Bone marrow aspirate smear — 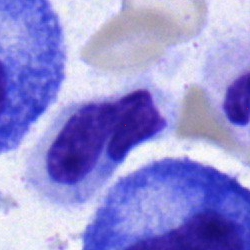 Specimen: bone marrow aspirate smear.
Morphological class: neutrophil (band).
Lineage: myeloid.